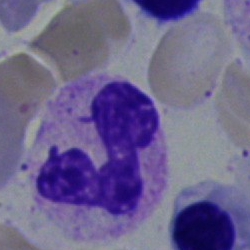

A band neutrophil on a bone marrow smear.